Bone marrow smear · 250 by 250 pixels:
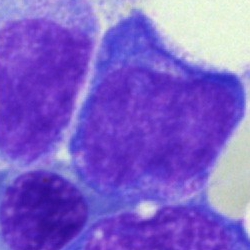 Q: What is the morphological classification of this cell?
A: It is a blast.